MGG-stained · bone marrow smear: 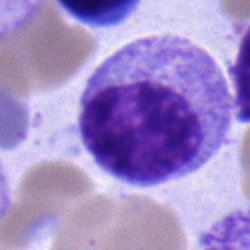

{"cell_type": "myelocyte"}